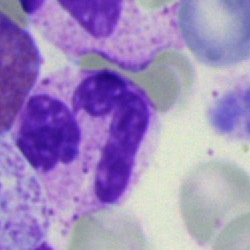The cell type is neutrophil (segmented).